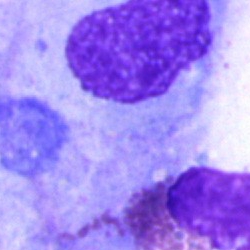The cell is artifact.